40× objective, oil immersion; bone marrow aspirate smear; Pappenheim-stained:
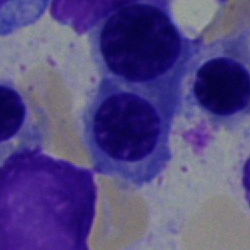

Cell = nucleated red cell.